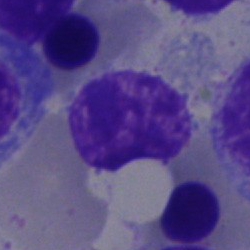 Q: Which cell type is shown here?
A: Lymphocyte.